Bone marrow smear. 40× objective, oil immersion — 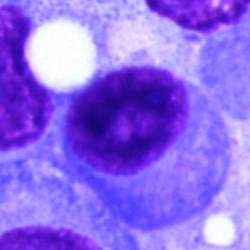 Showing a plasmacyte.